Bone marrow smear:
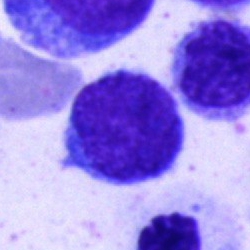The cell type is lymphocyte.